Bone marrow aspirate smear: 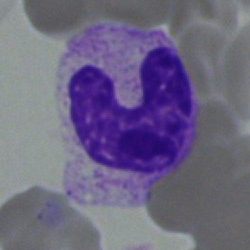A stab cell.